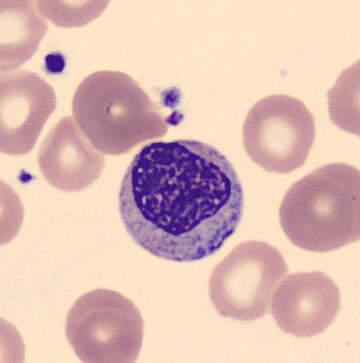 Preparation: Peripheral blood smear. {"cell_type": "myelocyte", "lineage": "myeloid"}